Peripheral blood smear
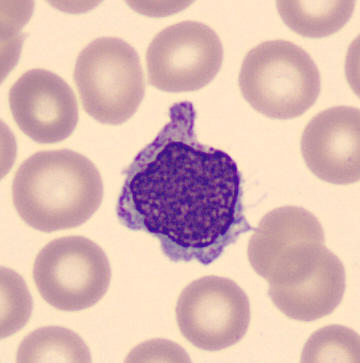

The cell type is lymphocyte.